Peripheral blood smear — 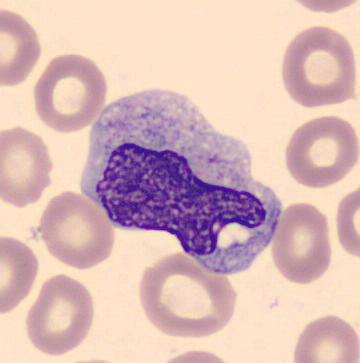The cell shown is a monocyte.